Bone marrow smear; Pappenheim-stained.
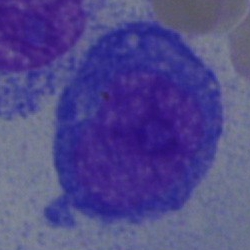Cell at the center identified as a blast.